Bone marrow aspirate smear
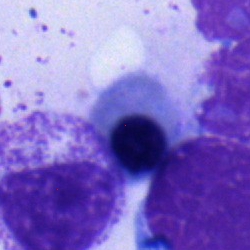{"cell_type": "erythroblast"}